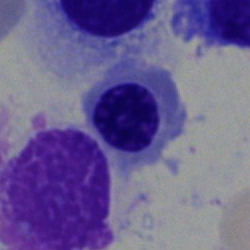
Cell type = normoblast.